Bone marrow smear · field centered on one cell · MGG-stained:
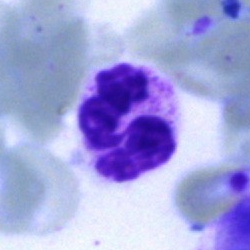

The cell shown is a neutrophil (segmented).